Bone marrow smear — 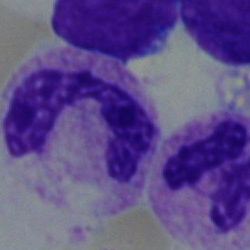

The cell is segmented neutrophil.